250×250 px. Bone marrow smear.
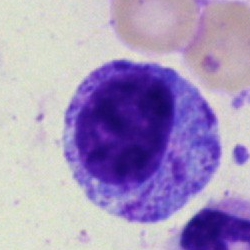 The classification is myelocyte.